Cell of interest centered in the field; peripheral blood film
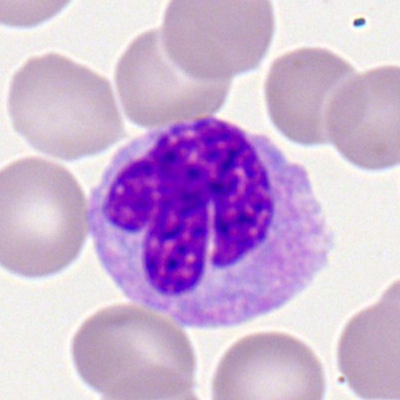

Q: What is the morphological classification of this cell?
A: This is a monocyte.